Bone marrow smear.
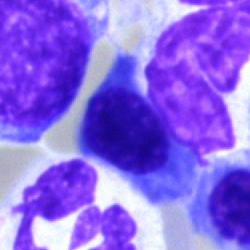This is a normoblast.